May-Grünwald-Giemsa/Pappenheim stain; bone marrow aspirate smear
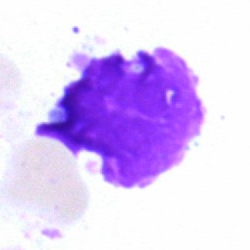

Specimen: bone marrow smear.
Morphological class: artefact.